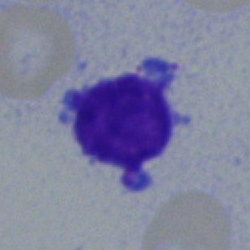

The cell is lymphocyte.